Bone marrow smear:
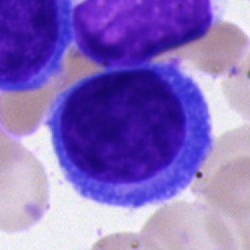 Specimen: bone marrow smear.
Classification: immature lymphocyte.
Lineage: lymphoid.